Field centered on one cell; bone marrow smear
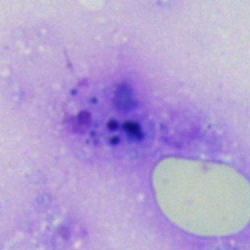Classification: artefact.